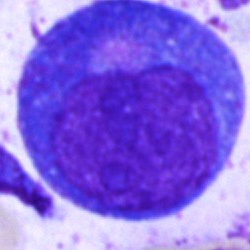 The cell type is promyelocyte.